Cropped around one cell. Bone marrow smear — 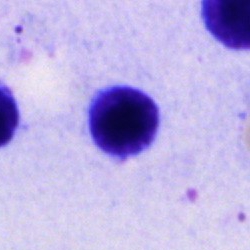

Q: What type of cell is this?
A: It is a lymphocyte.